May-Grünwald-Giemsa/Pappenheim stain. Bone marrow aspirate smear. 250 by 250 pixels
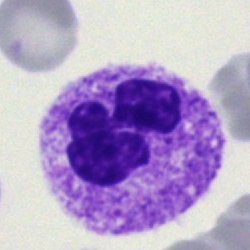Morphology — polymorphonuclear neutrophil.